Bone marrow aspirate smear.
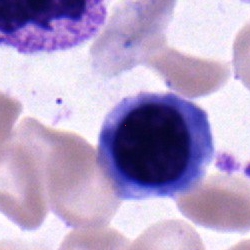
Classification: nucleated red cell.